250×250; May-Grünwald-Giemsa/Pappenheim stain; bone marrow aspirate smear.
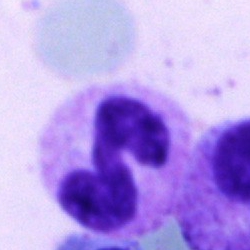
Cell at the center identified as a polymorphonuclear neutrophil.